Bone marrow smear.
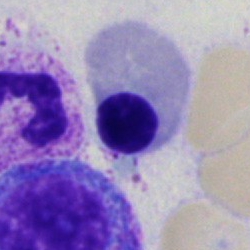 Nucleated red blood cell.